40× objective, oil immersion; bone marrow aspirate smear:
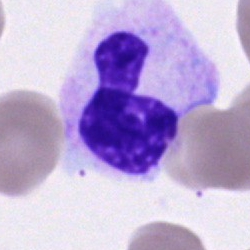Classification — neutrophil (segmented).